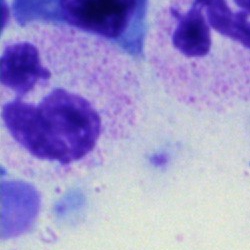Q: Which cell type is shown here?
A: This is a polymorphonuclear neutrophil.